May-Grünwald-Giemsa stain; bone marrow smear; brightfield, 40× oil-immersion objective — 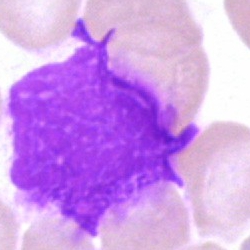 Specimen: bone marrow aspirate smear.
Cell type: artefact.